Field centered on one cell · peripheral blood film — 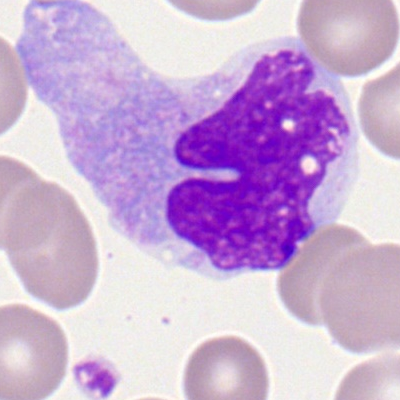 Showing a monocyte.